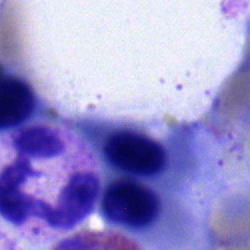 Morphology → normoblast.